Bone marrow aspirate smear: 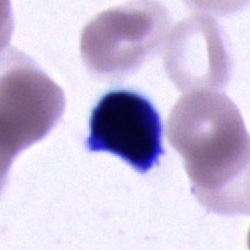
{"cell_type": "unidentifiable cell"}